Bone marrow aspirate smear:
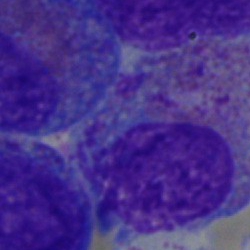 Cell at the center identified as an eosinophilic granulocyte.